Peripheral blood film — 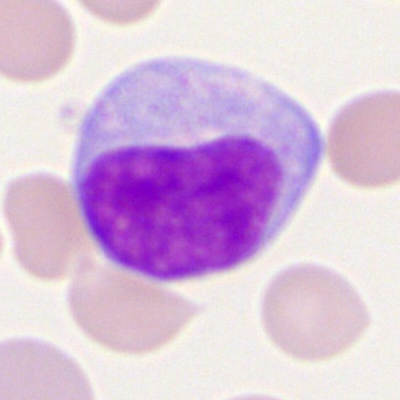Morphological class: lymphocyte.